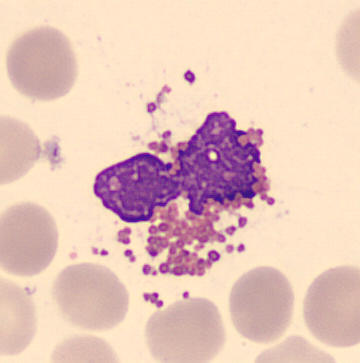 Q: What is this?
A: It is an eosinophilic granulocyte.